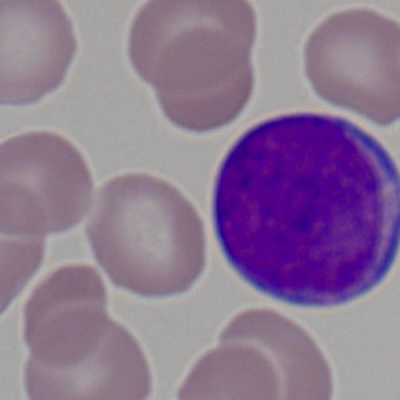Q: Which cell type is shown here?
A: This is a myeloblast.